Bone marrow aspirate smear. Brightfield, 40× oil-immersion objective. MGG-stained
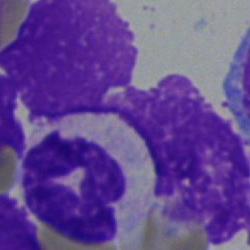
The cell shown is a polymorphonuclear neutrophil.